Bone marrow smear:
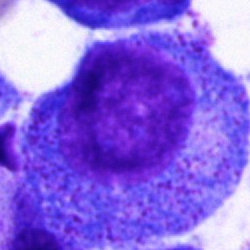Q: What is shown here?
A: This is a progranulocyte.